May-Grünwald-Giemsa/Pappenheim stain · bone marrow smear — 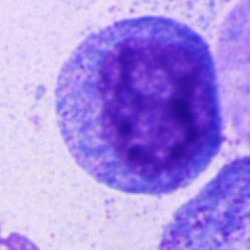Cell type: progranulocyte.